Bone marrow aspirate smear:
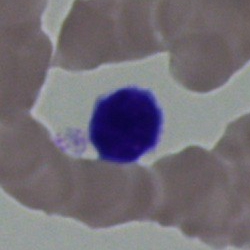

Q: What cell is this?
A: It is a lymphocyte.